250×250 px · 40× oil immersion · bone marrow smear.
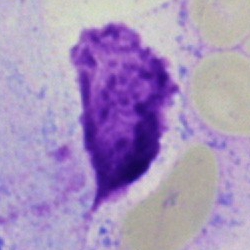
Q: What is shown here?
A: Artefact.